Cropped around one cell · brightfield microscopy, 40× oil immersion · bone marrow aspirate smear.
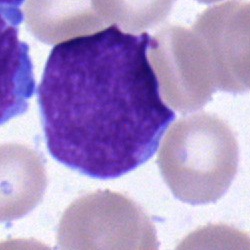
Blast.